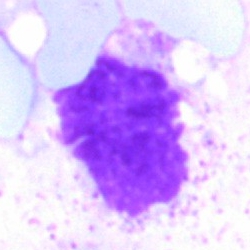
The classification is artefact.